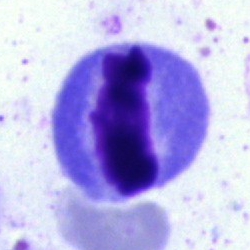
This is an unidentifiable cell.